Peripheral blood film: 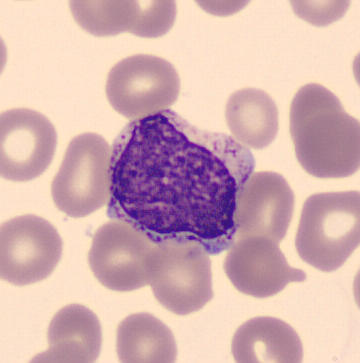
{"cell_type": "myelocyte"}